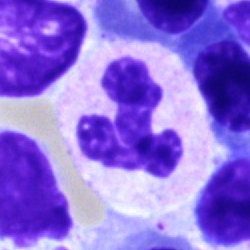

Impression — segmented neutrophil.